Bone marrow smear.
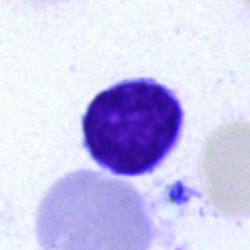

Q: What is the morphological classification of this cell?
A: Lymphocyte.